Bone marrow aspirate smear. 250×250. 40× objective, oil immersion: 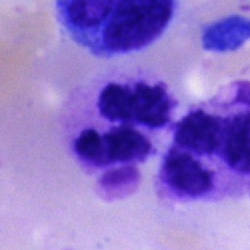

A segmented neutrophil.